Bone marrow smear.
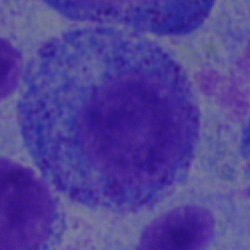

Morphological class — progranulocyte.